Bone marrow smear; 40× objective, oil immersion: 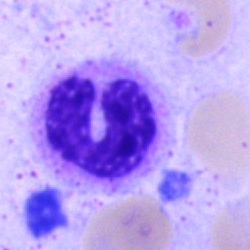 Cell type — stab cell.